Bone marrow smear
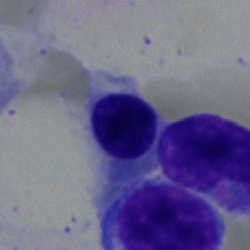

Morphology → erythroblast.